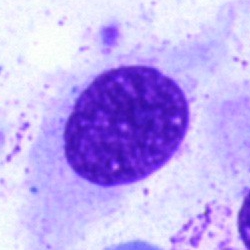 Q: What is shown here?
A: This is an artifact.